Cropped around one cell · brightfield, 40× oil-immersion objective · bone marrow aspirate smear:
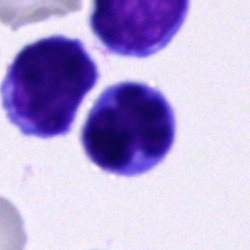 A lymphocyte.